Bone marrow smear · brightfield microscopy, 40× oil immersion · 250×250
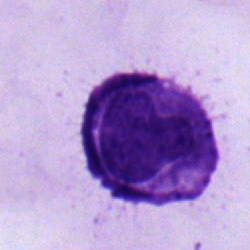
Q: Which cell type is shown here?
A: A lymphocyte.